Bone marrow aspirate smear
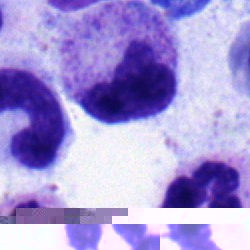

The classification is neutrophil (segmented).